Brightfield, 40× oil-immersion objective. Bone marrow aspirate smear — 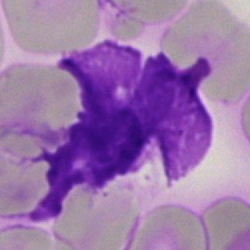 Morphological class — artefact.